Peripheral blood smear: 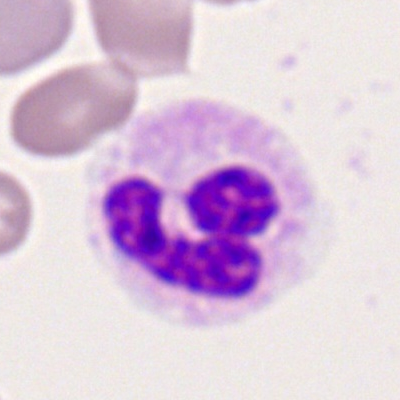

The cell type is neutrophil (segmented).